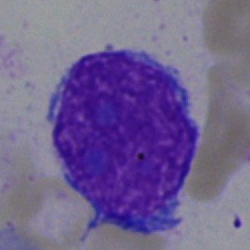

Showing a blast.